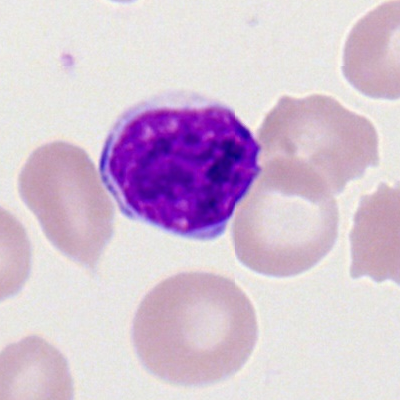 Single-cell crop from a peripheral blood smear: typical lymphocyte.